Bone marrow smear
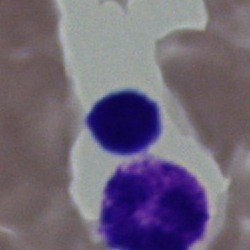Morphology consistent with a lymphocyte.